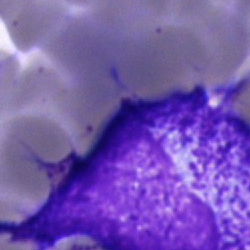 Bone marrow aspirate smear, cell at the center — promyelocyte.